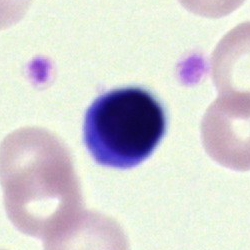
Specimen: bone marrow aspirate smear.
Cell: artifact.